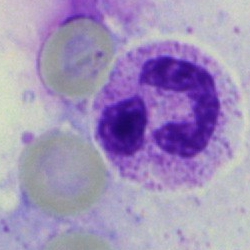Showing a neutrophil (segmented).